Bone marrow smear. Field centered on one cell
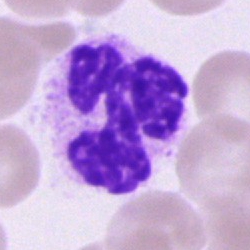

Morphological class — segmented neutrophil.